MGG-stained. Cropped around one cell. Bone marrow aspirate smear:
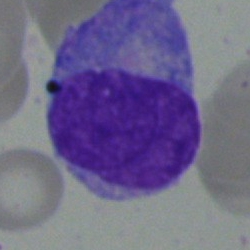

Morphology consistent with a plasma cell.